250×250 · May-Grünwald-Giemsa/Pappenheim stain · bone marrow smear
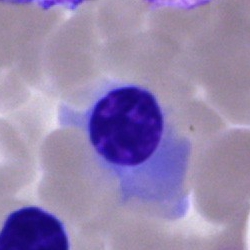Nucleated red cell.